Bone marrow smear; Pappenheim-stained — 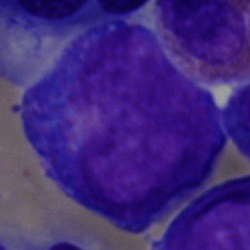Specimen: bone marrow smear.
Cell type: progranulocyte.